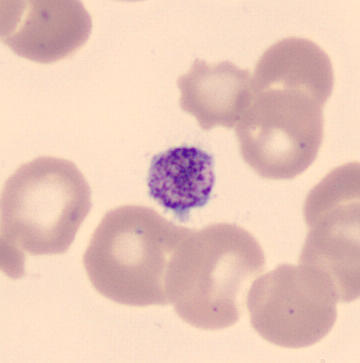
Image: CellaVision DM96 digital cell image · peripheral blood smear.
Q: What is shown here?
A: A thrombocyte.